Bone marrow smear:
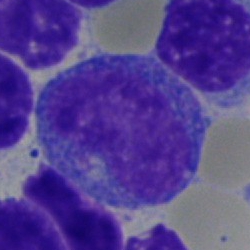
Unidentifiable cell.